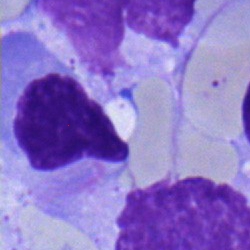 Bone marrow aspirate smear, cell at the center — nucleated red cell.